Bone marrow aspirate smear — 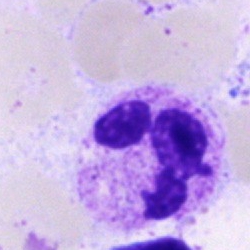

The cell shown is a segmented neutrophil.